Bone marrow aspirate smear — 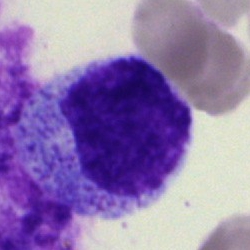

{"cell_type": "myelocyte"}